Bone marrow smear.
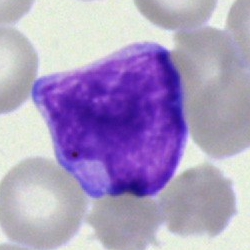

Showing a blast cell.